MGG-stained · bone marrow aspirate smear
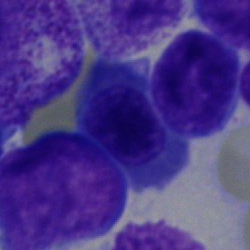 Morphological class — nucleated red blood cell.